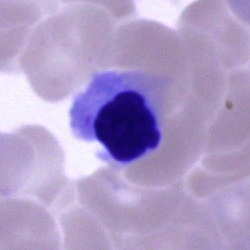
Morphology → nucleated red cell.